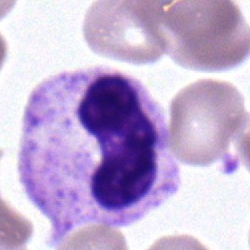 Cell = neutrophil (band).